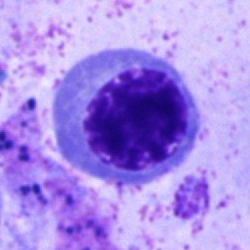Impression — nucleated red cell.